250×250 px. Bone marrow aspirate smear. May-Grünwald-Giemsa stain:
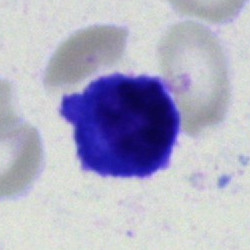 The cell shown is a plasmacyte.